Brightfield, 100× oil-immersion objective. Peripheral blood smear: 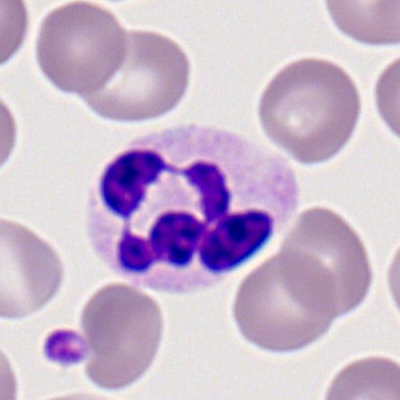 Morphology consistent with a polymorphonuclear neutrophil.